Bone marrow smear — 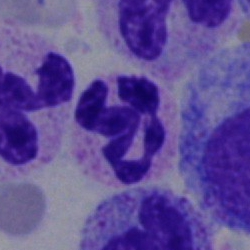 Cell at the center identified as a neutrophil (segmented).